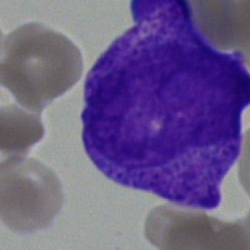 Cell type — blast cell.